250 by 250 pixels. Cell of interest centered in the field. Bone marrow aspirate smear: 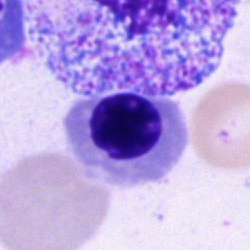

Specimen: bone marrow smear.
Classification: nucleated red cell.
Lineage: erythroid.